40× objective, oil immersion. Bone marrow aspirate smear: 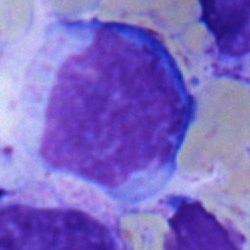 Morphological class — promyelocyte.